250×250 · bone marrow aspirate smear
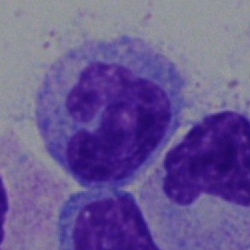The cell shown is a monocyte.